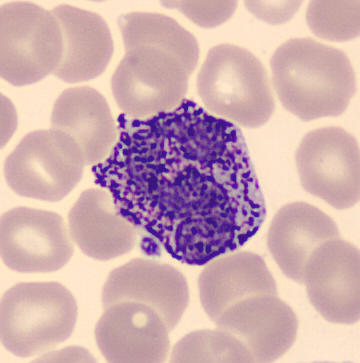Peripheral blood film; field centered on one cell.

Q: What is shown here?
A: This is a basophilic granulocyte.